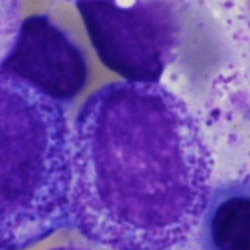Q: Identify the cell.
A: A myelocyte.